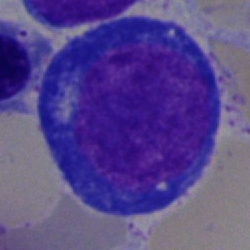 Cell at the center identified as a proerythroblast.